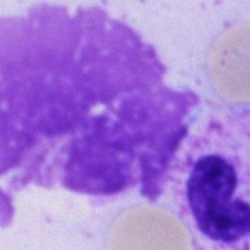

This is an artifact.